Bone marrow smear — 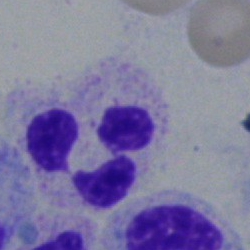

{"cell_type": "segmented neutrophil", "lineage": "myeloid"}